Bone marrow aspirate smear.
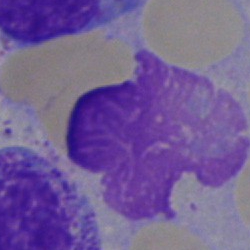
Morphological class: artifact.